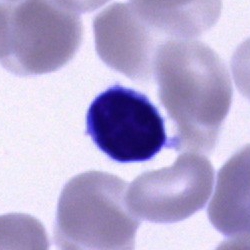Showing a lymphocyte.